Pappenheim-stained. Bone marrow smear.
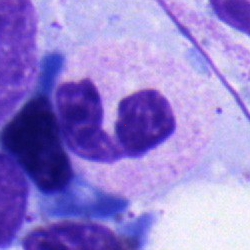

Classification — neutrophil (segmented).